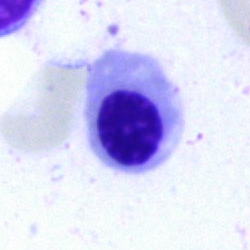This is a nucleated red cell.